Peripheral blood film; Romanowsky-type stain — 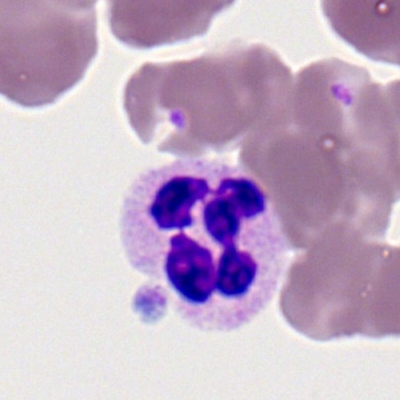 Q: What is shown here?
A: This is a segmented neutrophil.